250×250 · bone marrow aspirate smear
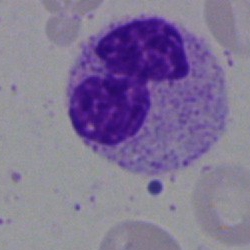 Segmented neutrophil.